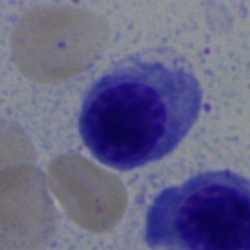Morphology — nucleated red cell.